Bone marrow smear — 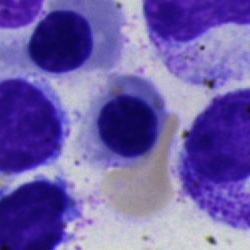
A nucleated red blood cell.